250×250 · field centered on one cell · bone marrow smear.
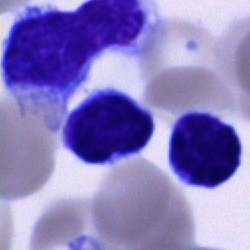 Impression — lymphocyte.